Bone marrow aspirate smear. Pappenheim-stained.
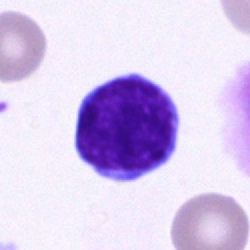Q: What is the morphological classification of this cell?
A: It is a lymphocyte.